Bone marrow aspirate smear. May-Grünwald-Giemsa stain. 40× objective, oil immersion:
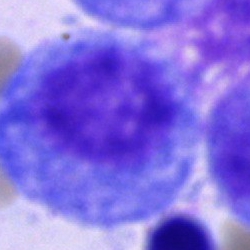
Showing a progranulocyte.